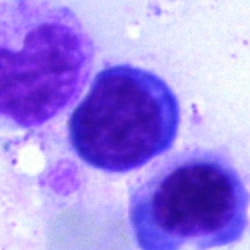 Bone marrow aspirate smear, cell at the center — normoblast.